Brightfield microscopy, 40× oil immersion; bone marrow smear — 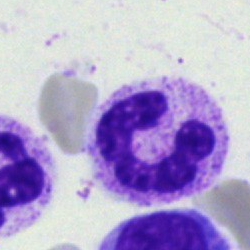 Q: What cell is this?
A: This is a polymorphonuclear neutrophil.